May-Grünwald-Giemsa stain. Bone marrow smear
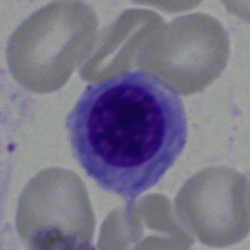

Impression — nucleated red blood cell.